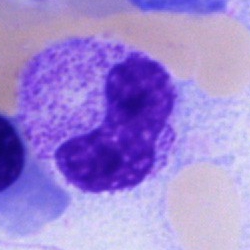A band-form neutrophil.